Bone marrow aspirate smear.
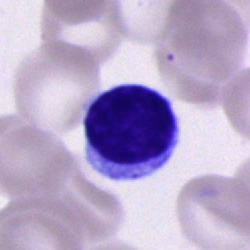A lymphocyte.